Single-cell crop; peripheral blood smear; Romanowsky stain: 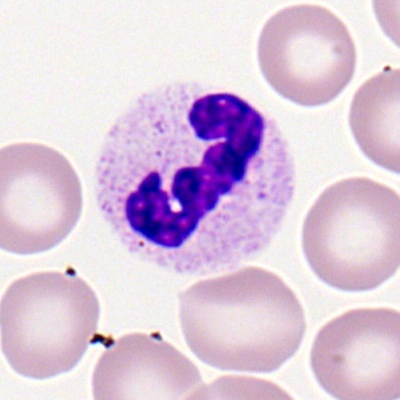Q: Identify the cell.
A: Segmented neutrophil.